250×250 px. Bone marrow smear:
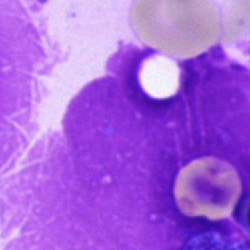Morphology — artefact.